Bone marrow aspirate smear
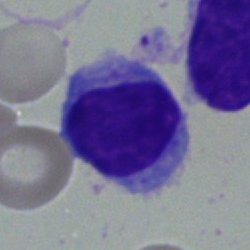
The classification is lymphocyte.